Bone marrow smear · MGG-stained — 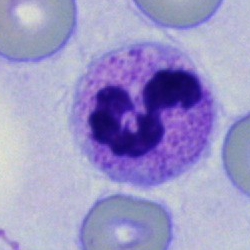 This is a segmented neutrophil.